Bone marrow smear
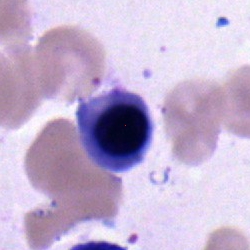
Cell type = nucleated red blood cell.